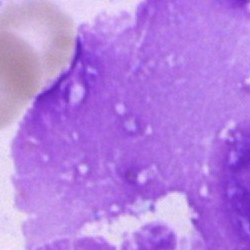

Cell = artifact.